Peripheral blood film. Romanowsky stain: 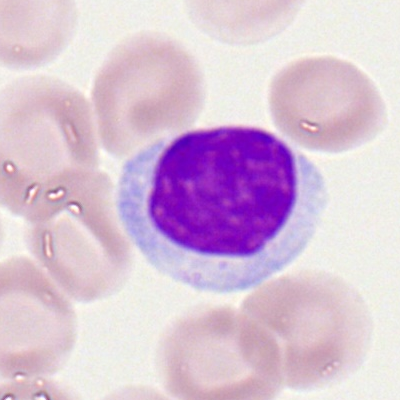

Morphology — typical lymphocyte.